Bone marrow smear. 250×250.
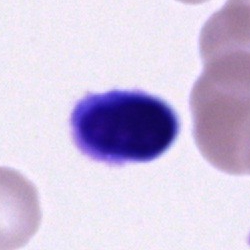 Showing an unidentifiable cell.